Brightfield, 40× oil-immersion objective · bone marrow aspirate smear: 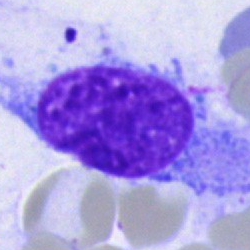

The cell shown is an artefact.